Bone marrow smear — 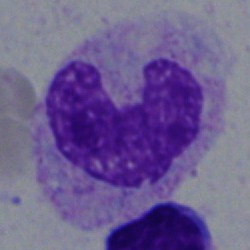 Impression → band-form neutrophil.